Bone marrow smear:
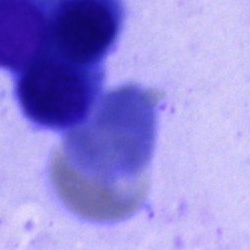

Q: What is shown here?
A: It is an artefact.